Single-cell crop; bone marrow smear; 250×250 px: 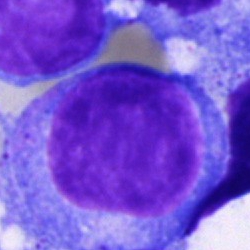Cell at the center identified as a blast.